Bone marrow aspirate smear
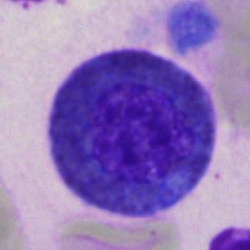

Morphology consistent with an eosinophilic granulocyte.